40× objective, oil immersion · bone marrow aspirate smear · May-Grünwald-Giemsa stain — 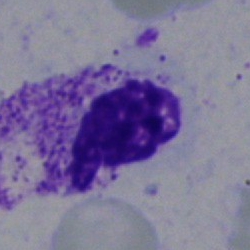Cell at the center identified as a neutrophil (segmented).